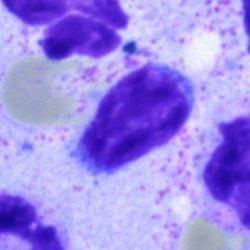

Specimen: bone marrow aspirate smear.
Cell: lymphocyte.